Bone marrow aspirate smear; Pappenheim-stained
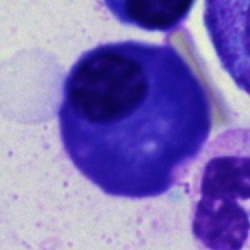

The morphological class is plasmacyte.